Bone marrow smear · brightfield microscopy, 40× oil immersion.
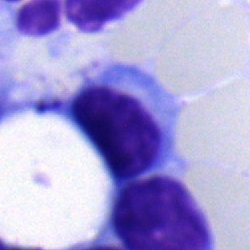Q: Identify the cell.
A: It is a lymphocyte.